Bone marrow aspirate smear · cropped around one cell · 40× objective, oil immersion: 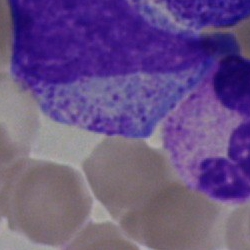

Morphology consistent with an unidentifiable cell.